Bone marrow aspirate smear: 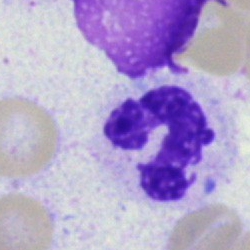

This is a neutrophil (segmented).